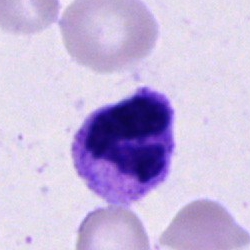 Morphology → neutrophil (segmented).